Bone marrow aspirate smear · 40× objective, oil immersion
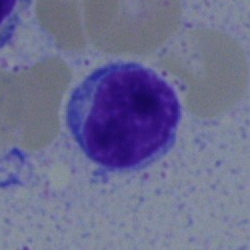 This is a lymphocyte.